Bone marrow smear — 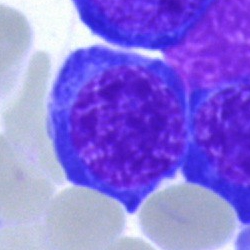The cell type is nucleated red blood cell.